Peripheral blood film: 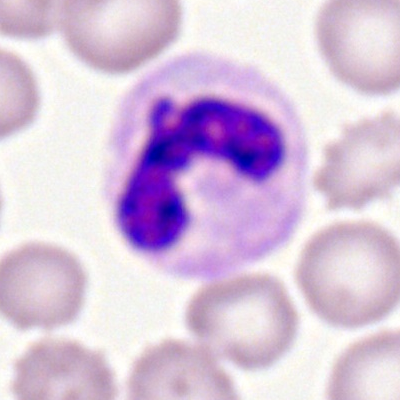

Q: What cell is this?
A: It is a stab cell.